Bone marrow aspirate smear
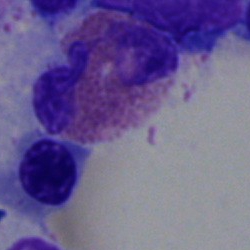{"cell_type": "eosinophilic granulocyte", "lineage": "myeloid"}